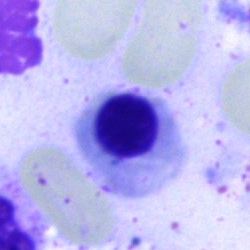

Morphological class — nucleated red cell.